Bone marrow smear; May-Grünwald-Giemsa/Pappenheim stain: 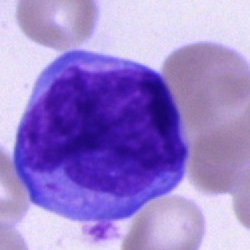 Classification = blast.